Bone marrow aspirate smear
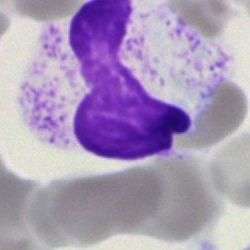 Impression → polymorphonuclear neutrophil.